Bone marrow smear
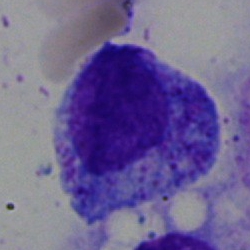Classification — promyelocyte.